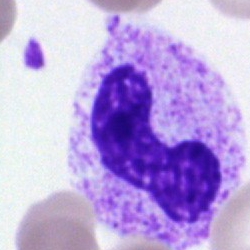
Impression → band-form neutrophil.